Bone marrow smear. MGG-stained — 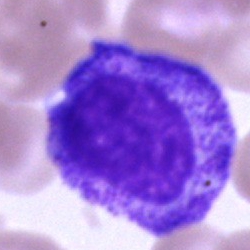
Morphological class = progranulocyte.